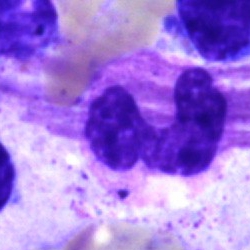

Cell type — neutrophil (segmented).